250×250 · bone marrow aspirate smear:
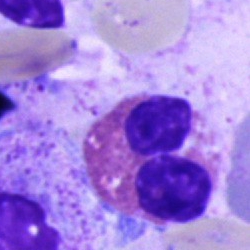
Eosinophilic granulocyte.